Peripheral blood smear: 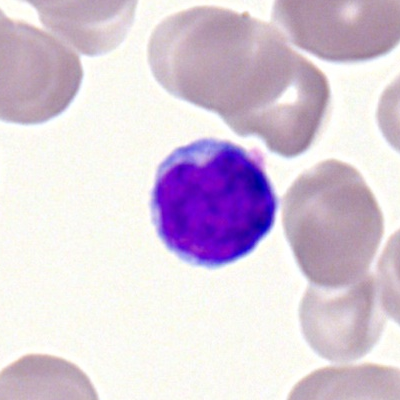
Cell type = typical lymphocyte.